Image size 250×250. Bone marrow smear
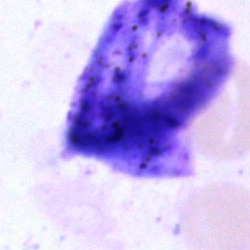Showing an artefact.